Bone marrow aspirate smear — 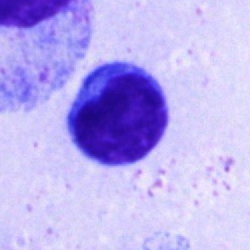

Impression — lymphocyte.